250 by 250 pixels. Bone marrow smear. Single-cell crop — 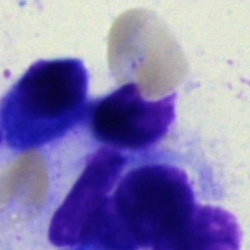The cell type is artifact.